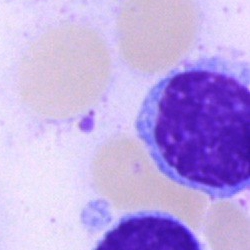Classification: lymphocyte.